Bone marrow smear. May-Grünwald-Giemsa stain
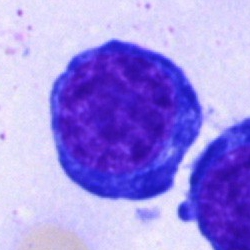Morphological class: pronormoblast.